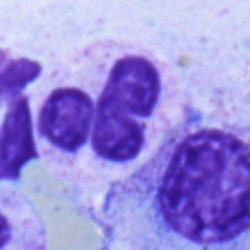 Showing a segmented neutrophil.